Bone marrow smear. 250 by 250 pixels. Cropped around one cell.
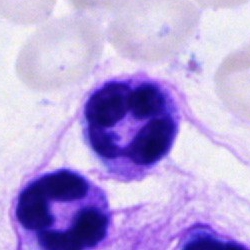

The cell shown is a neutrophil (segmented).